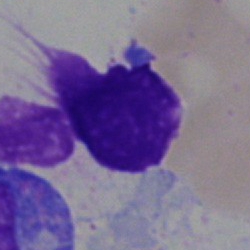

Specimen: bone marrow smear.
Classification: artifact.